Field centered on one cell; brightfield microscopy, 40× oil immersion; bone marrow aspirate smear.
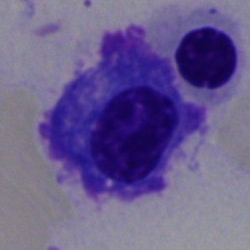
Morphology consistent with a plasma cell.